Bone marrow aspirate smear. 250×250:
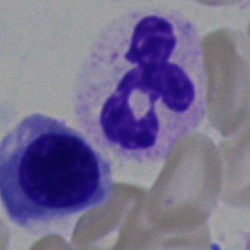
Cell at the center identified as a segmented neutrophil.